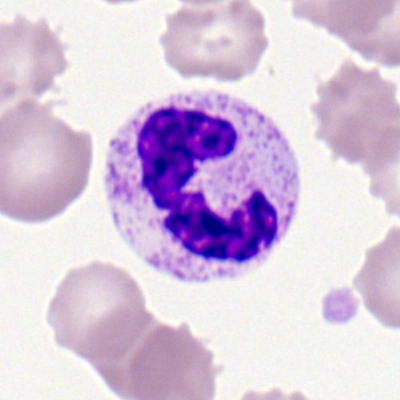

Peripheral blood film, cell at the center — segmented neutrophil.